Peripheral blood film · brightfield, 100× oil-immersion objective · 400 by 400 pixels: 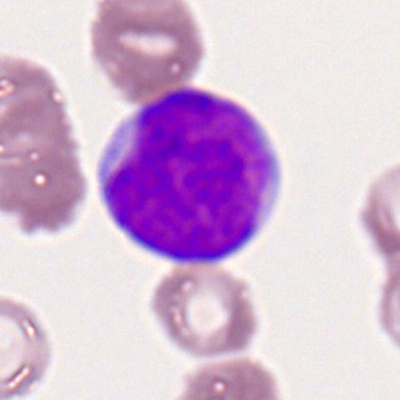

Morphology consistent with a myeloblast.